Bone marrow aspirate smear — 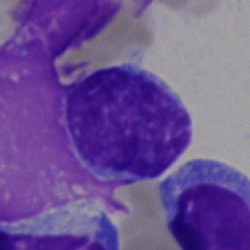

Showing a lymphocyte.